Bone marrow smear: 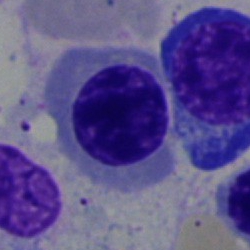
Cell at the center identified as an erythroblast.